Bone marrow aspirate smear: 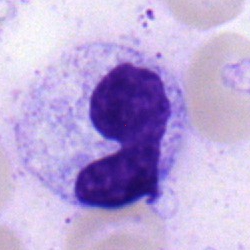
Q: Which cell type is shown here?
A: This is a polymorphonuclear neutrophil.